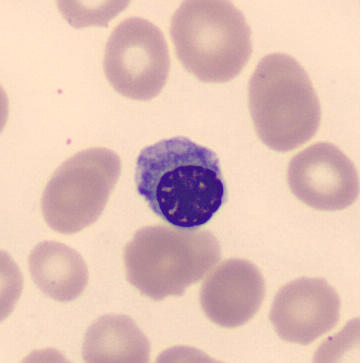

Showing a nucleated red cell. Cropped around one cell · peripheral blood smear · automated cell imaging (CellaVision DM96).